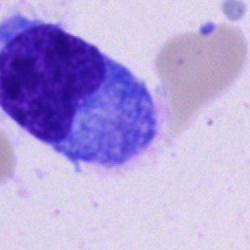Specimen: bone marrow smear.
Morphological class: plasmacyte.
Lineage: lymphoid.